Peripheral blood smear; single-cell crop.
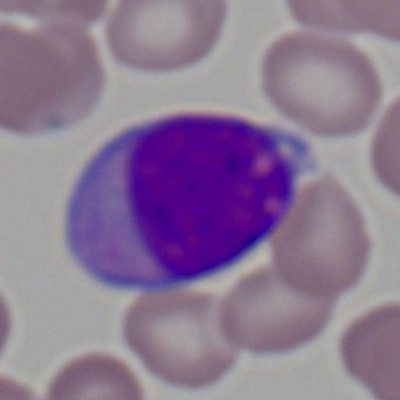
Cell type — myeloid blast.